Bone marrow smear; May-Grünwald-Giemsa/Pappenheim stain.
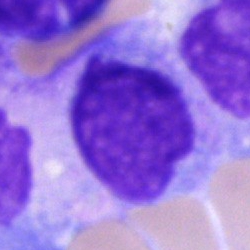 Morphological class — unidentifiable cell.